Bone marrow smear — 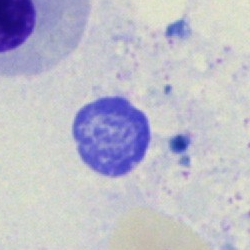Specimen: bone marrow smear.
Cell type: artefact.